Brightfield, 40× oil-immersion objective · bone marrow aspirate smear · cropped around one cell.
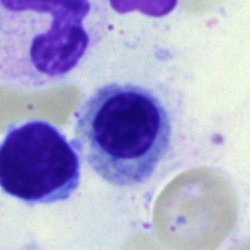 Cell — normoblast.